Bone marrow aspirate smear · brightfield microscopy, 40× oil immersion:
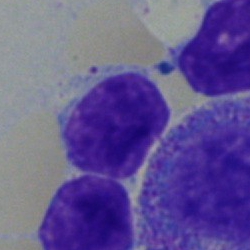
{"cell_type": "lymphocyte", "lineage": "lymphoid"}